250×250. Brightfield microscopy, 40× oil immersion. Bone marrow smear.
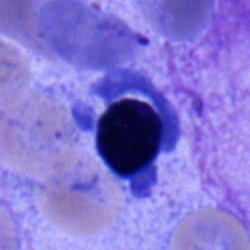 Specimen: bone marrow smear.
Morphological class: lymphocyte.